Bone marrow smear; single-cell crop:
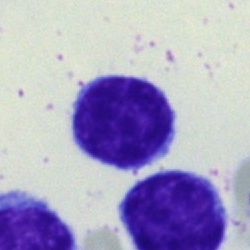Q: What is the morphological classification of this cell?
A: This is a lymphocyte.